Bone marrow smear — 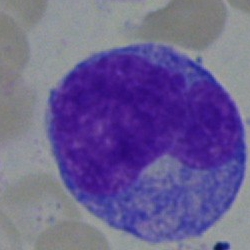 Q: What is shown here?
A: A promyelocyte.